Bone marrow smear: 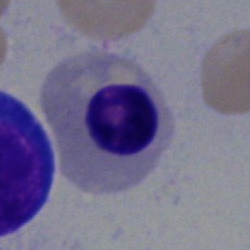Classification = normoblast.